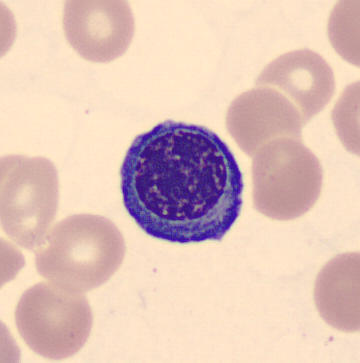Q: What type of cell is this?
A: Nucleated red cell.